Pappenheim-stained. Bone marrow smear — 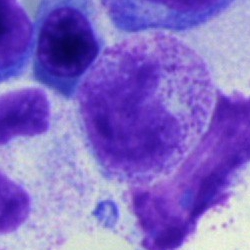Classification: metamyelocyte.